Bone marrow smear; field centered on one cell — 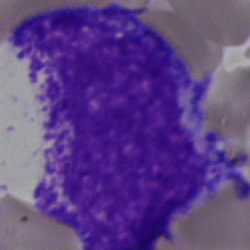Q: What is shown here?
A: A promyelocyte.